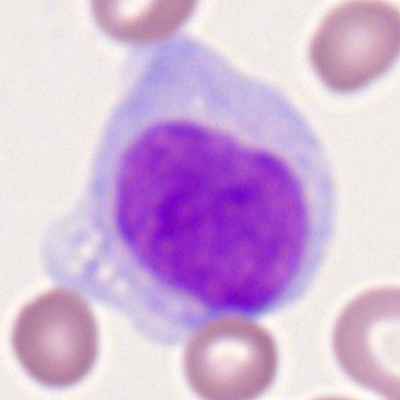

Morphology consistent with a monocyte.